100× oil immersion, 14.14 px/µm; peripheral blood film.
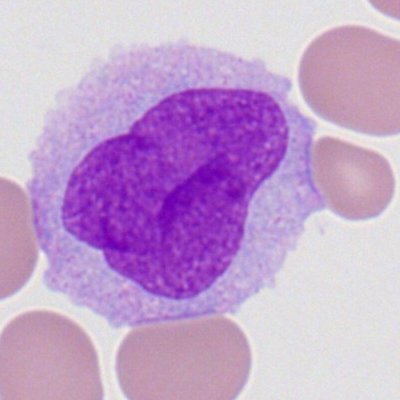

Showing a monocyte.